Peripheral blood film.
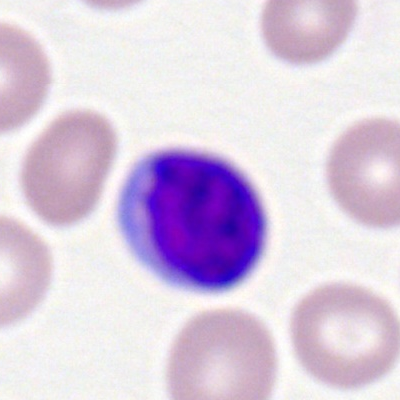
{"cell_type": "typical lymphocyte", "lineage": "lymphoid"}